Bone marrow smear.
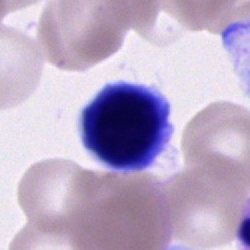

Morphological class = lymphocyte.